Peripheral blood smear:
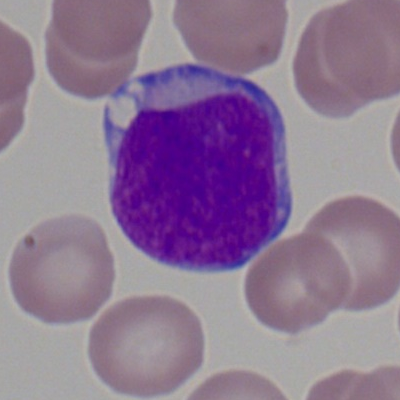

Specimen: peripheral blood film.
Morphological class: myeloblast.
Lineage: myeloid.